Bone marrow aspirate smear.
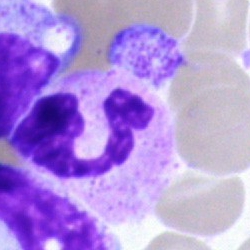
Q: What type of cell is this?
A: Neutrophil (segmented).